Single-cell crop; bone marrow smear: 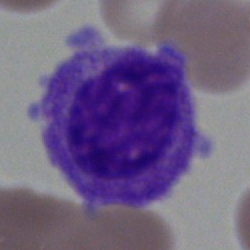Impression — myelocyte.